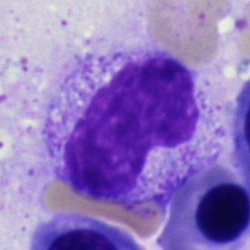 Q: Which cell type is shown here?
A: This is a metamyelocyte.